Bone marrow smear:
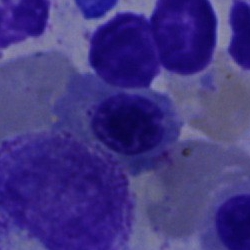

Morphology consistent with a nucleated red cell.